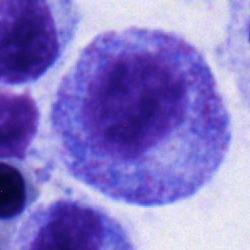

{"cell_type": "progranulocyte", "lineage": "myeloid"}